Single-cell crop. Bone marrow aspirate smear:
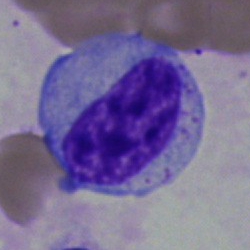 The cell shown is a myelocyte.